Bone marrow smear.
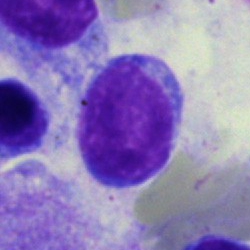
Morphology consistent with a lymphocyte.